Single-cell crop. Bone marrow smear. Pappenheim-stained — 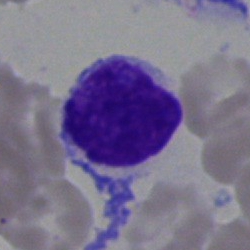
A lymphocyte.